250×250 px · brightfield microscopy, 40× oil immersion · bone marrow aspirate smear:
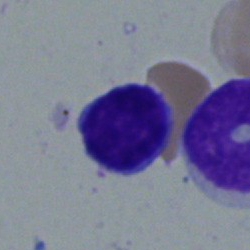Lymphocyte.